Image size 250×250 · bone marrow smear · cell of interest centered in the field — 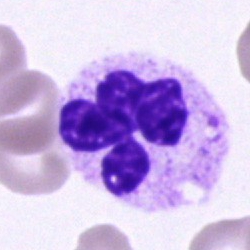 Showing a polymorphonuclear neutrophil.